Bone marrow aspirate smear. Single-cell crop
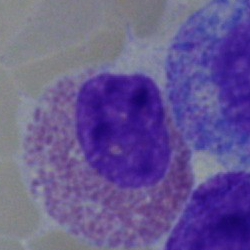{"cell_type": "eosinophilic granulocyte", "lineage": "myeloid"}